Peripheral blood smear — 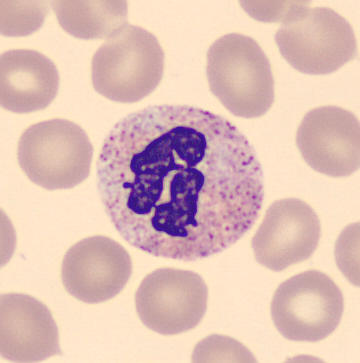Showing a segmented neutrophil.